Bone marrow smear; 250×250:
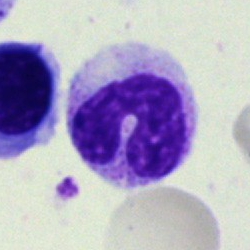Specimen: bone marrow smear.
Cell type: band neutrophil.
Lineage: myeloid.